Field centered on one cell; bone marrow aspirate smear; 40× oil immersion.
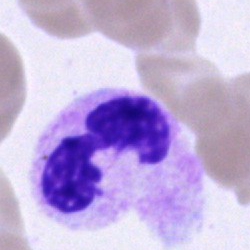
Cell type = neutrophil (segmented).